Bone marrow aspirate smear — 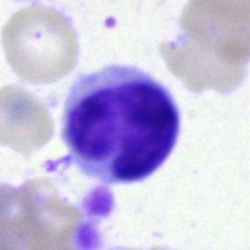
Specimen: bone marrow aspirate smear.
Morphological class: band-form neutrophil.
Lineage: myeloid.